Bone marrow aspirate smear; cropped around one cell.
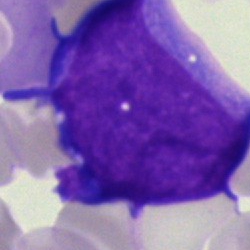

{"cell_type": "blast cell"}